Bone marrow smear. MGG-stained — 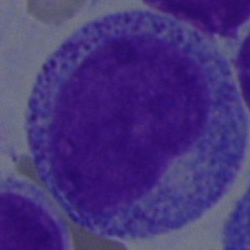 The cell type is progranulocyte.